Bone marrow smear. 40× oil immersion. Cropped around one cell
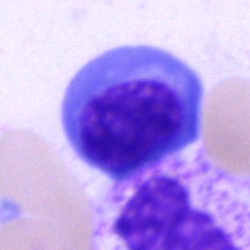
This is a nucleated red blood cell.